Bone marrow aspirate smear — 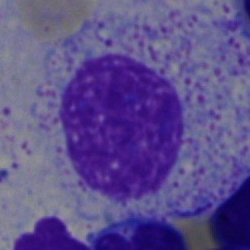
Q: What is the morphological classification of this cell?
A: This is a myelocyte.